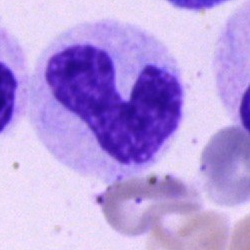

Neutrophil (band).